40× objective, oil immersion; bone marrow smear — 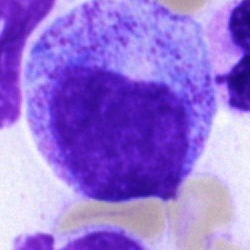A progranulocyte.